Bone marrow aspirate smear.
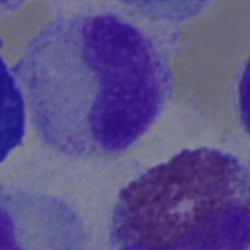

Specimen: bone marrow aspirate smear.
Cell type: band neutrophil.
Lineage: myeloid.